250×250 px; bone marrow smear — 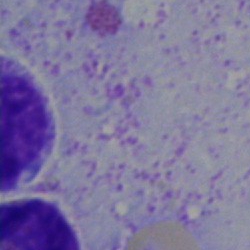 Impression — artefact.